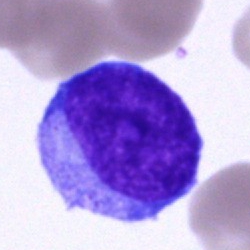Bone marrow aspirate smear, cell at the center — blast.